Bone marrow aspirate smear · Pappenheim-stained: 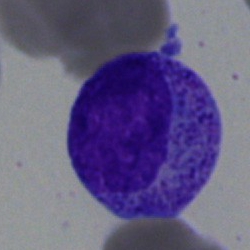 Morphology consistent with a progranulocyte.